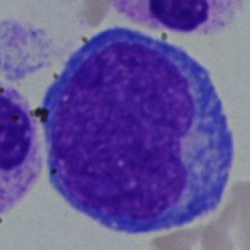
{"cell_type": "blast"}